May-Grünwald-Giemsa stain · bone marrow smear · 40× oil immersion.
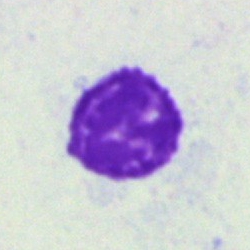
Cell type = artifact.